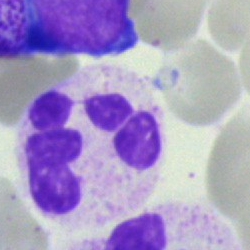

Cell type — neutrophil (segmented).